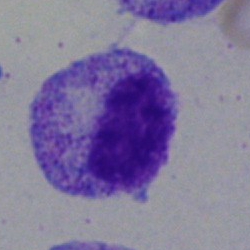
Bone marrow aspirate smear, cell at the center — myelocyte.